Peripheral blood film; 400×400 px — 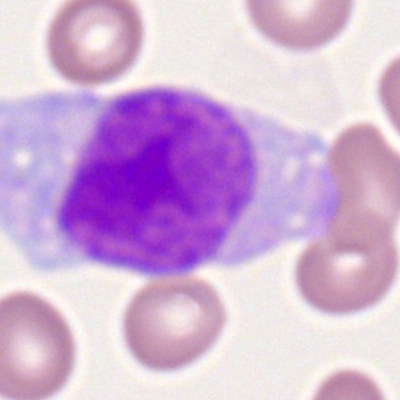
Showing a monocyte.